Bone marrow smear:
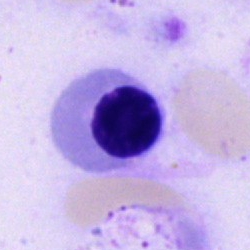

Q: What type of cell is this?
A: This is a nucleated red blood cell.